M8 digital microscope (Precipoint), 100× oil immersion; peripheral blood smear: 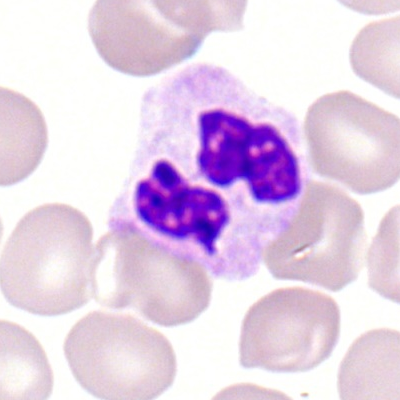

The cell type is polymorphonuclear neutrophil.